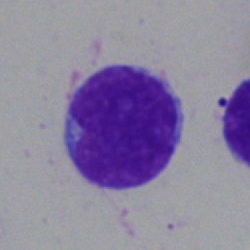Morphology consistent with a lymphocyte.